Bone marrow aspirate smear:
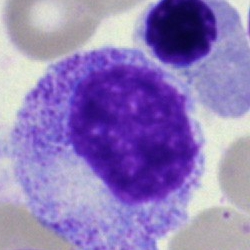
Cell: myelocyte.